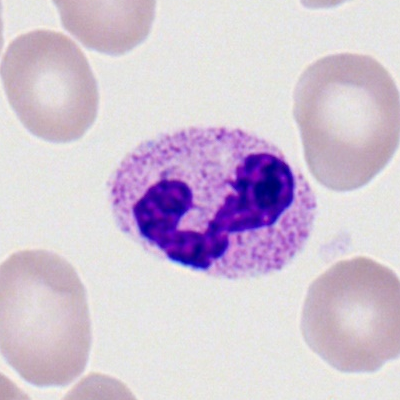Specimen: peripheral blood film.
Morphological class: neutrophil (segmented).